Bone marrow smear · MGG-stained.
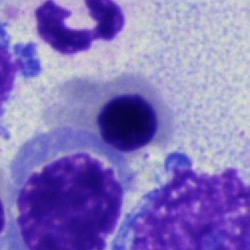Showing a normoblast.